Peripheral blood film. Romanowsky-type stain. Cropped around one cell — 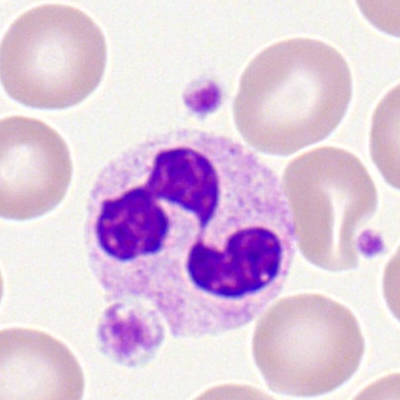Q: What is shown here?
A: This is a neutrophil (segmented).